250×250. 40× oil immersion. Bone marrow aspirate smear:
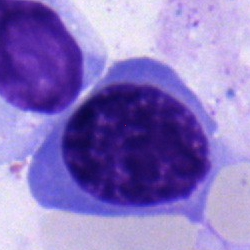
An erythroblast.